May-Grünwald-Giemsa stain; bone marrow smear
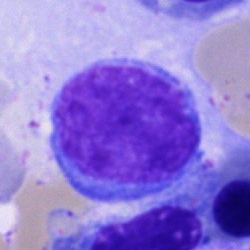
Specimen: bone marrow smear.
Cell type: blast.